MGG-stained; bone marrow aspirate smear; cell of interest centered in the field
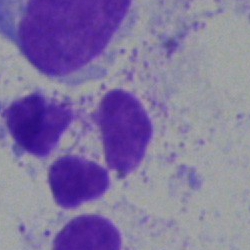 Specimen: bone marrow aspirate smear.
Morphological class: artefact.